Brightfield, 40× oil-immersion objective; bone marrow aspirate smear: 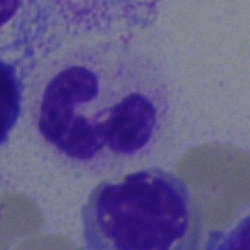Cell type = neutrophil (segmented).